Peripheral blood smear; field centered on one cell; brightfield, 100× oil-immersion objective — 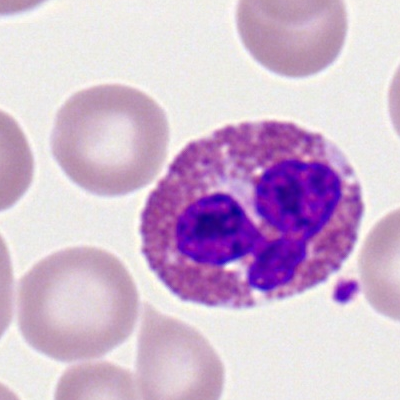
Specimen: peripheral blood film.
Classification: eosinophil.
Lineage: myeloid.